Bone marrow aspirate smear · single-cell crop · MGG-stained: 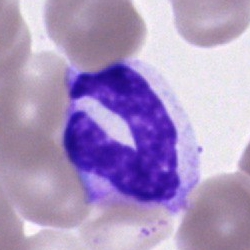 Morphology — stab cell.